Bone marrow aspirate smear — 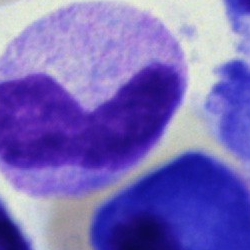
Cell at the center identified as a monocyte.